Image size 250×250 · bone marrow smear
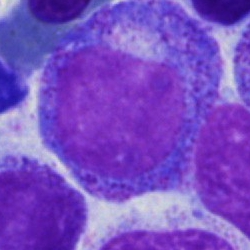 Impression — promyelocyte.